May-Grünwald-Giemsa stain · bone marrow smear — 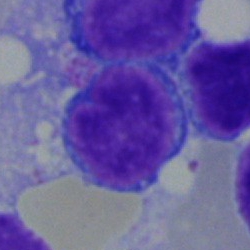

Q: Which cell type is shown here?
A: A lymphocyte.